Bone marrow aspirate smear — 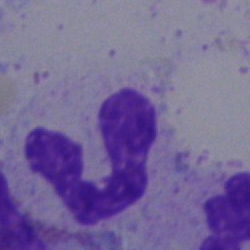
Q: What type of cell is this?
A: It is a segmented neutrophil.